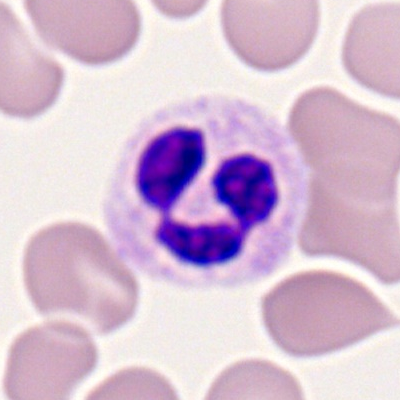

Impression — segmented neutrophil.